Bone marrow smear:
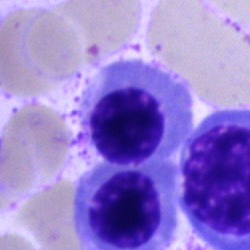Normoblast.